Brightfield microscopy, 40× oil immersion · bone marrow smear · cell of interest centered in the field:
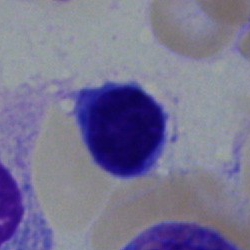The cell shown is a lymphocyte.